Bone marrow aspirate smear:
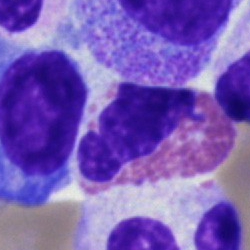

Eosinophilic granulocyte.